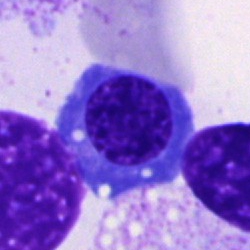

Impression — nucleated red cell.